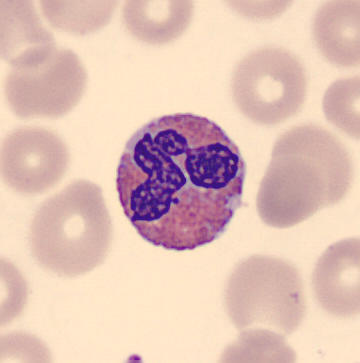 Morphology consistent with an eosinophilic granulocyte. Acquisition: Peripheral blood smear; CellaVision DM96; single-cell crop.